40× objective, oil immersion. May-Grünwald-Giemsa stain. Bone marrow aspirate smear:
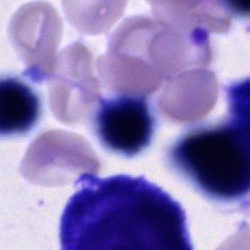
{"cell_type": "unidentifiable cell"}